Peripheral blood smear. Image size 400×400
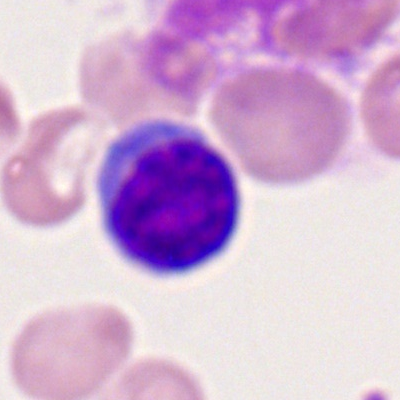Classification = lymphocyte.